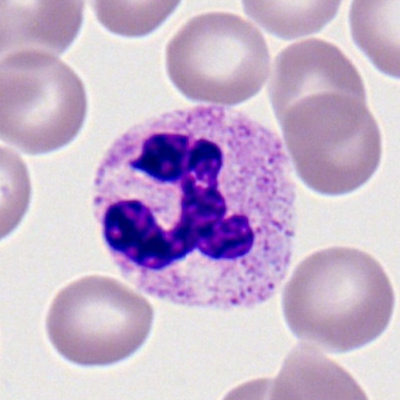Morphological class = segmented neutrophil.